Field centered on one cell. Bone marrow aspirate smear.
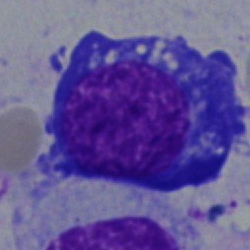 Specimen: bone marrow smear.
Morphological class: pronormoblast.
Lineage: erythroid.